Brightfield microscopy, 40× oil immersion; bone marrow aspirate smear.
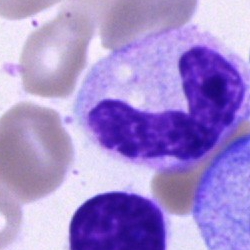

Neutrophil (band).